Bone marrow smear.
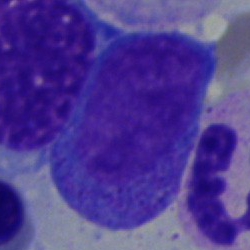
Showing a promyelocyte.